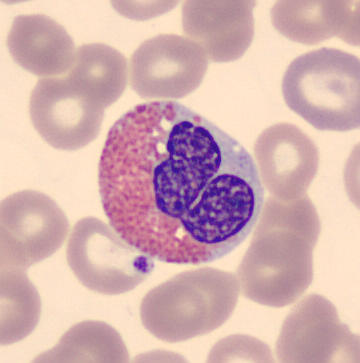 Peripheral blood smear. An eosinophil.